Brightfield, 40× oil-immersion objective; image size 250×250; bone marrow aspirate smear.
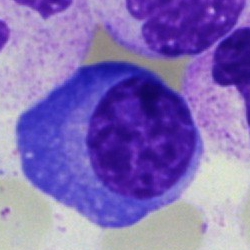This is a plasma cell.